Bone marrow smear — 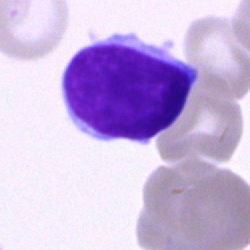A lymphocyte.